Bone marrow aspirate smear: 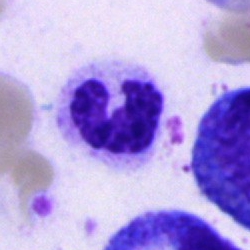

Morphology consistent with a segmented neutrophil.